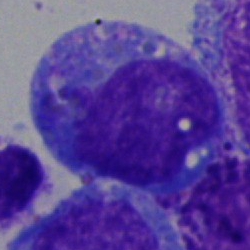
Single-cell crop from a bone marrow smear: blast.